Bone marrow aspirate smear.
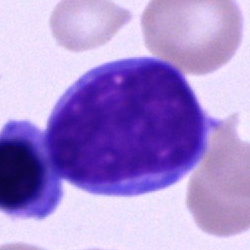 Specimen: bone marrow aspirate smear.
Cell: blast.